250×250 px · bone marrow aspirate smear.
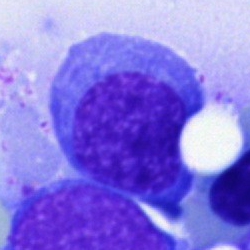

Q: What cell is this?
A: This is a nucleated red cell.